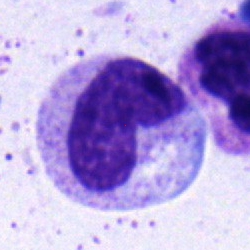

Stab cell.